Bone marrow aspirate smear
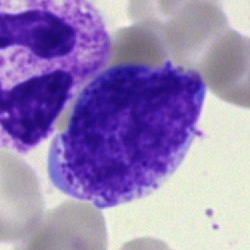 Impression — myelocyte.